Bone marrow smear: 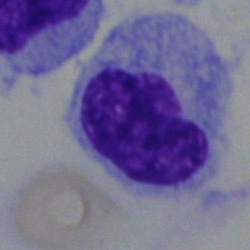 Specimen: bone marrow smear.
Morphological class: hairy cell.
Lineage: lymphoid.